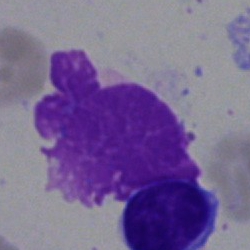Classification = artefact.